Bone marrow aspirate smear; brightfield, 40× oil-immersion objective; 250 by 250 pixels: 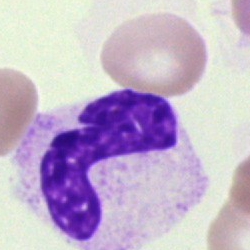 Specimen: bone marrow aspirate smear.
Cell: segmented neutrophil.